Bone marrow aspirate smear · MGG-stained — 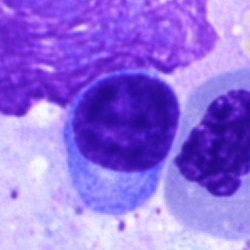
Cell at the center identified as a lymphocyte.